Bone marrow smear. Field centered on one cell.
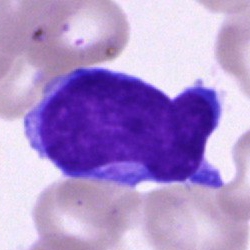
This is a blast.